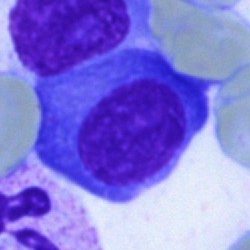 Classification — plasmacyte.